Bone marrow aspirate smear
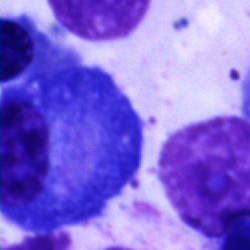

The cell is plasma cell.